Bone marrow aspirate smear · brightfield, 40× oil-immersion objective: 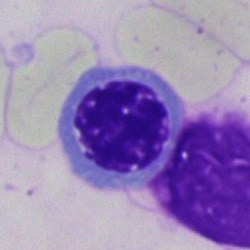Cell = erythroblast.